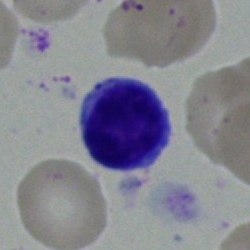 Impression → lymphocyte.